Bone marrow aspirate smear:
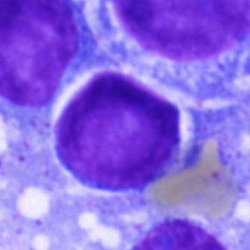

Q: Which cell type is shown here?
A: It is a blast.